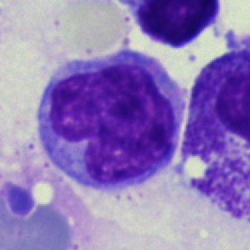 Q: What type of cell is this?
A: This is a monocyte.